Peripheral blood film: 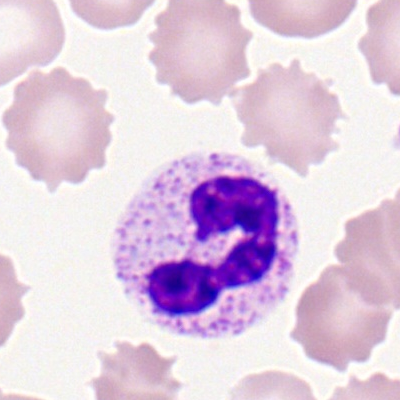 Cell — neutrophil (segmented).